Bone marrow aspirate smear. Brightfield, 40× oil-immersion objective: 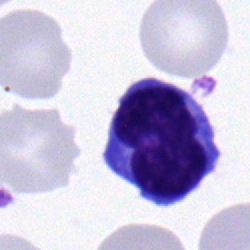

Cell type: lymphocyte.